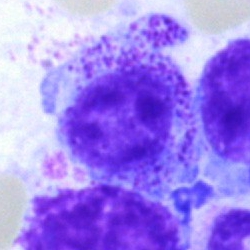A myelocyte on a bone marrow smear.